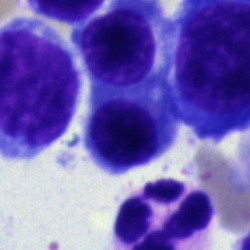

Cell type — erythroblast.